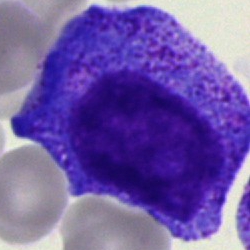

Impression → promyelocyte.